Single-cell crop; bone marrow smear; MGG-stained:
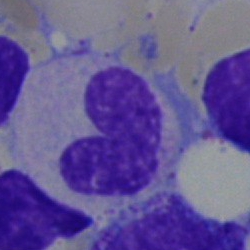 Q: What cell is this?
A: Band-form neutrophil.